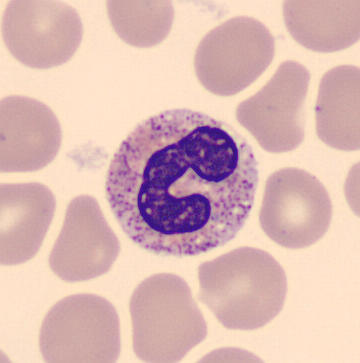 Image: Image size 360×363; cropped around one cell; peripheral blood smear.

Q: What type of cell is this?
A: It is a band neutrophil.